May-Grünwald-Giemsa/Pappenheim stain. 250×250 px. Bone marrow aspirate smear — 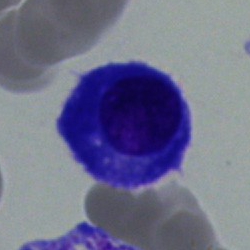 Morphological class = plasma cell.